Bone marrow smear — 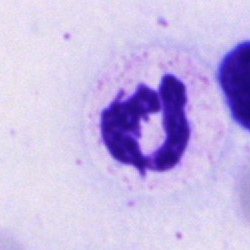

{"cell_type": "neutrophil (segmented)"}